Bone marrow smear; 40× oil immersion:
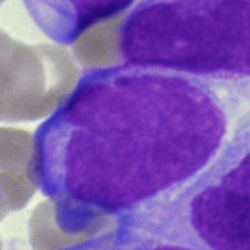

Q: What type of cell is this?
A: Monocyte.